Bone marrow smear: 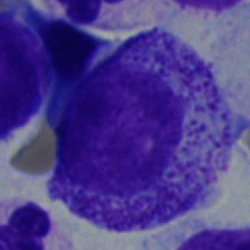 Q: Which cell type is shown here?
A: A myelocyte.